Bone marrow smear
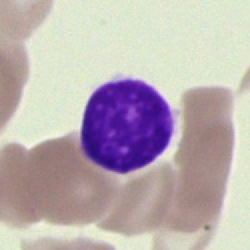Morphological class = unidentifiable cell.